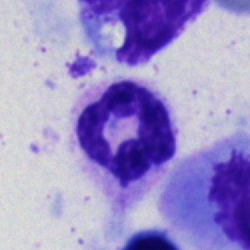

{"cell_type": "polymorphonuclear neutrophil"}